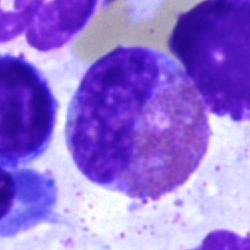Specimen: bone marrow aspirate smear.
Cell: eosinophil.